Peripheral blood smear
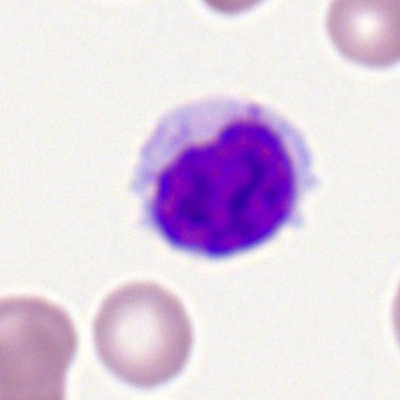
The classification is typical lymphocyte.